40× objective, oil immersion · bone marrow smear · May-Grünwald-Giemsa stain.
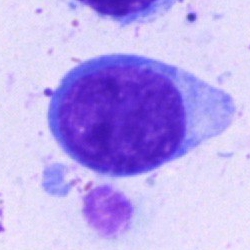
Q: What is the morphological classification of this cell?
A: This is a lymphocyte.